Bone marrow smear.
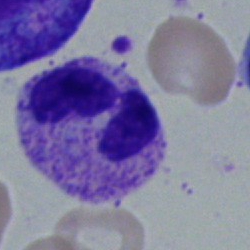Showing a segmented neutrophil.